Bone marrow smear — 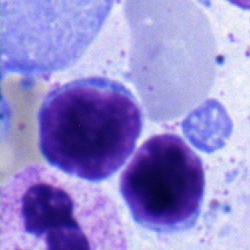
Cell: lymphocyte.